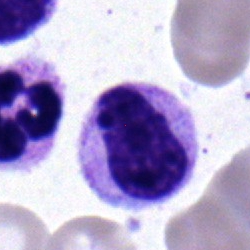Metamyelocyte.